Bone marrow smear — 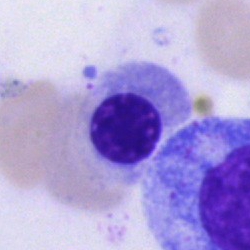 Nucleated red blood cell.